May-Grünwald-Giemsa stain · bone marrow aspirate smear · 250×250 — 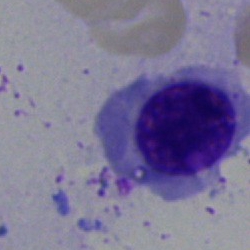 Morphology consistent with a nucleated red blood cell.